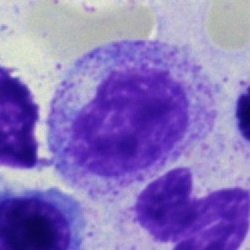

Specimen: bone marrow aspirate smear.
Morphological class: myelocyte.
Lineage: myeloid.